Bone marrow smear.
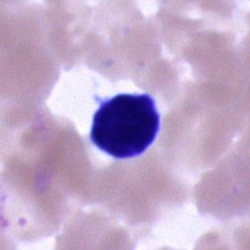
An unidentifiable cell.